Bone marrow aspirate smear.
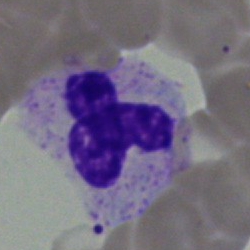The cell shown is a polymorphonuclear neutrophil.